Image size 250×250 · bone marrow smear · single-cell crop.
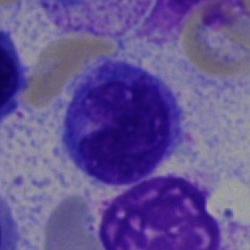

Impression — nucleated red cell.